Bone marrow aspirate smear
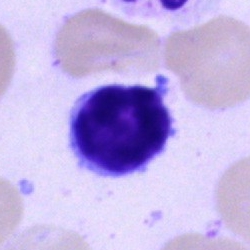

Morphological class: lymphocyte.